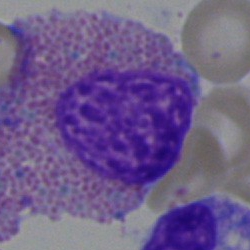

Eosinophilic granulocyte.